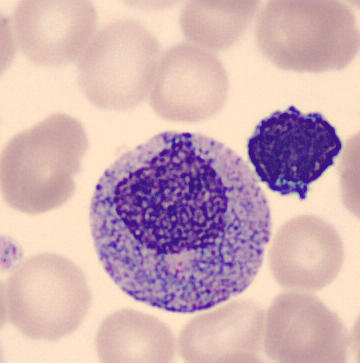

The cell type is myelocyte.